Bone marrow aspirate smear:
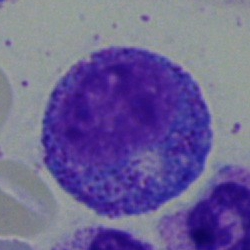A promyelocyte.